Bone marrow aspirate smear · Pappenheim-stained · single-cell crop
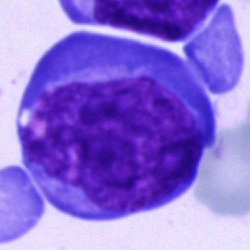

The classification is blast cell.